Bone marrow smear: 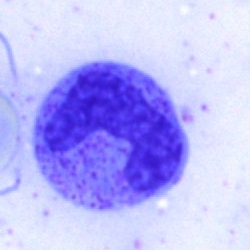

Cell at the center identified as a neutrophil (band).